40× oil immersion. May-Grünwald-Giemsa/Pappenheim stain. Bone marrow aspirate smear: 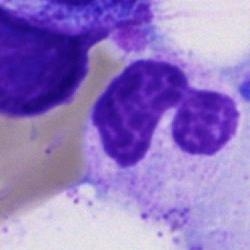Impression → segmented neutrophil.